Bone marrow aspirate smear · brightfield, 40× oil-immersion objective · cell of interest centered in the field — 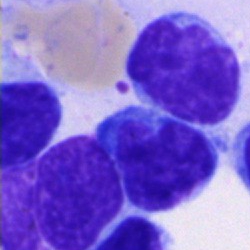
Q: What cell is this?
A: It is a lymphocyte.